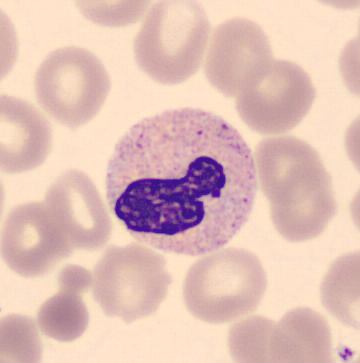
Peripheral blood smear. Q: What cell is this?
A: It is a stab cell.